250×250 · bone marrow aspirate smear — 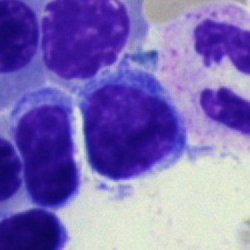 Cell type = lymphocyte.